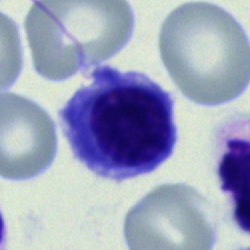 Impression — nucleated red cell.